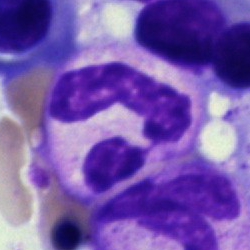 Specimen: bone marrow aspirate smear.
Cell type: polymorphonuclear neutrophil.
Lineage: myeloid.